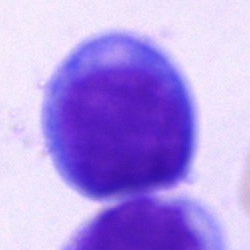

Q: What is shown here?
A: It is a blast.